Single-cell crop · bone marrow aspirate smear · 40× objective, oil immersion — 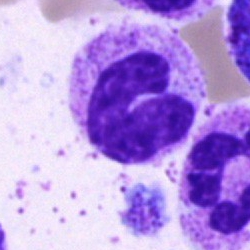 This is a stab cell.